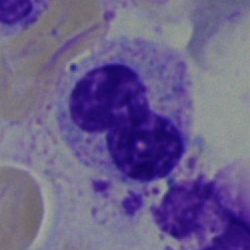
Specimen: bone marrow smear.
Morphological class: stab cell.